Bone marrow aspirate smear. Single-cell crop
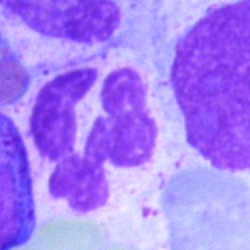

Morphology consistent with a segmented neutrophil.